Bone marrow aspirate smear; field centered on one cell; May-Grünwald-Giemsa/Pappenheim stain.
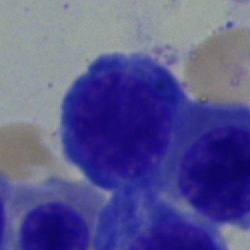The cell type is erythroblast.